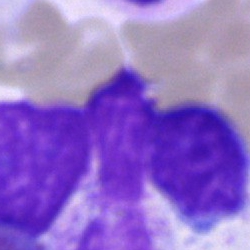

Cell type = artefact.